Bone marrow smear:
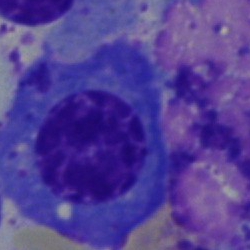
{"cell_type": "plasmacyte", "lineage": "lymphoid"}